Bone marrow aspirate smear
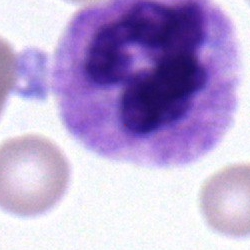Q: What is shown here?
A: It is a neutrophil (segmented).